Bone marrow smear. 40× oil immersion:
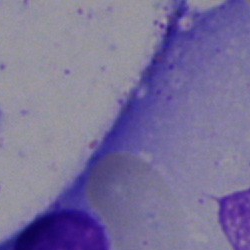

Specimen: bone marrow aspirate smear.
Cell: artefact.